Bone marrow smear: 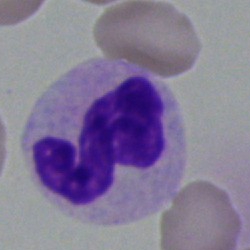Morphology — neutrophil (segmented).